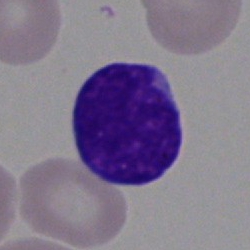

The classification is blast.